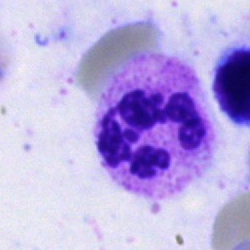
{"cell_type": "segmented neutrophil", "lineage": "myeloid"}